Bone marrow smear:
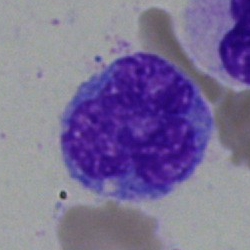
Monocyte.